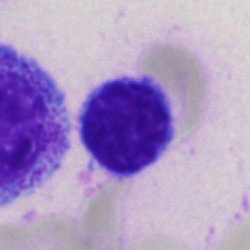 Lymphocyte.